Image size 250×250 · field centered on one cell · bone marrow aspirate smear:
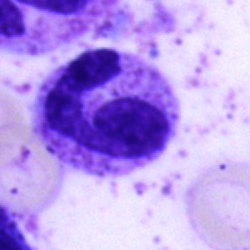
Q: Identify the cell.
A: Segmented neutrophil.